Bone marrow smear — 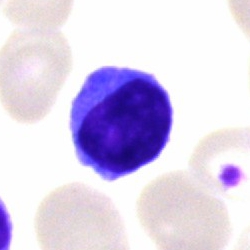

Cell type: lymphocyte.